Brightfield microscopy, 40× oil immersion · bone marrow smear · cropped around one cell — 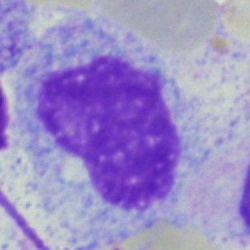

Cell at the center identified as an artefact.